Peripheral blood smear:
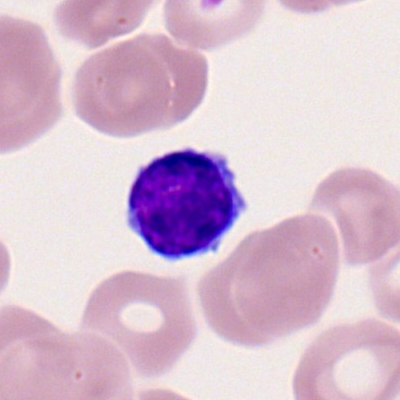
Cell: lymphocyte.